250×250 px. Bone marrow smear: 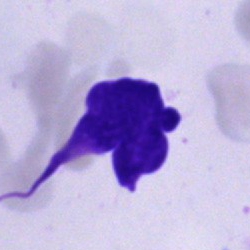{"cell_type": "artifact"}